Cropped around one cell · bone marrow smear · 40× oil immersion.
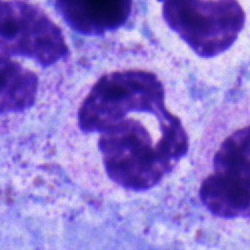 Morphology → polymorphonuclear neutrophil.